Bone marrow smear. Field centered on one cell — 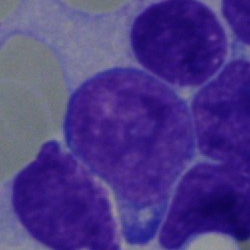 Blast cell.